Bone marrow smear; Pappenheim-stained — 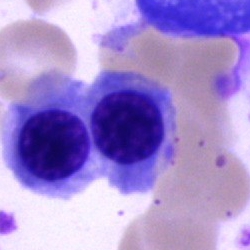 The classification is normoblast.